Bone marrow smear · brightfield, 40× oil-immersion objective
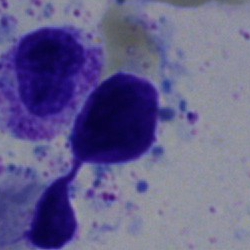
Morphology — artifact.